Cropped around one cell; bone marrow aspirate smear.
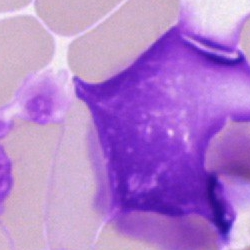Specimen: bone marrow aspirate smear.
Cell: artefact.